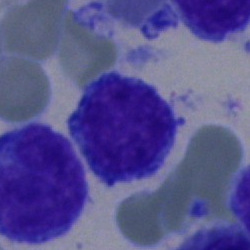

Specimen: bone marrow smear.
Classification: lymphocyte.